MGG-stained · bone marrow smear · brightfield, 40× oil-immersion objective.
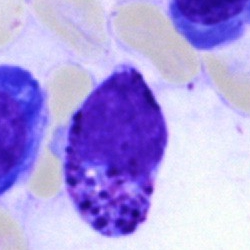Morphology consistent with a basophil.